Bone marrow smear · brightfield, 40× oil-immersion objective · 250 by 250 pixels — 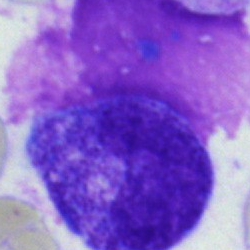Showing an artifact.